Bone marrow aspirate smear:
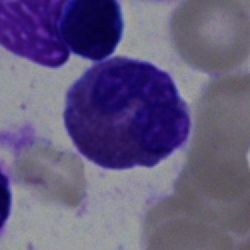 Specimen: bone marrow smear.
Cell type: eosinophilic granulocyte.